Bone marrow aspirate smear. May-Grünwald-Giemsa stain. Image size 250×250:
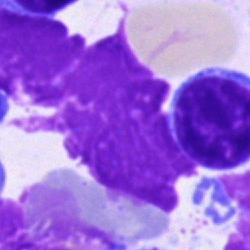 Specimen: bone marrow smear.
Cell type: artifact.